Bone marrow smear — 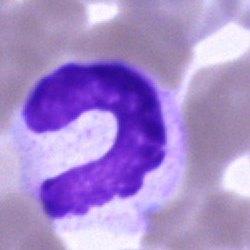

Morphology consistent with a neutrophil (band).